Bone marrow smear — 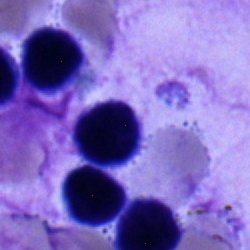 Showing a lymphocyte.